Bone marrow aspirate smear:
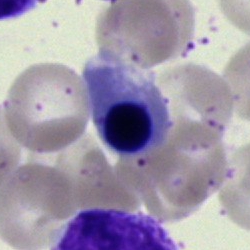
Cell type — nucleated red cell.